May-Grünwald-Giemsa stain · 250 by 250 pixels · bone marrow smear:
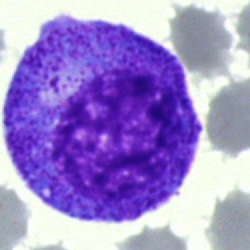
Cell: progranulocyte.